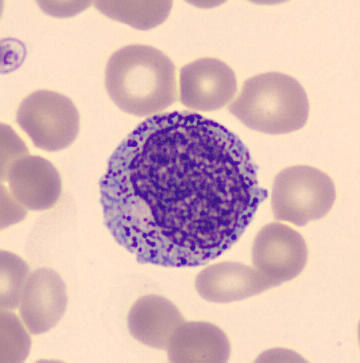
The cell shown is a progranulocyte.